100× oil immersion, 14.14 px/µm; peripheral blood smear; 400 by 400 pixels: 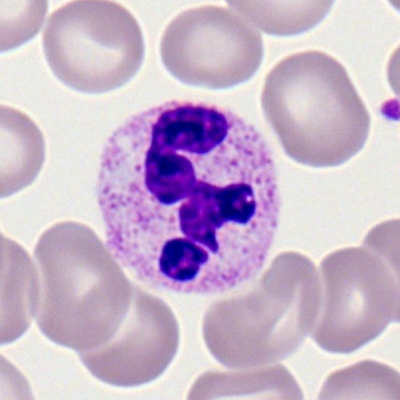

Morphology — polymorphonuclear neutrophil.